Bone marrow aspirate smear — 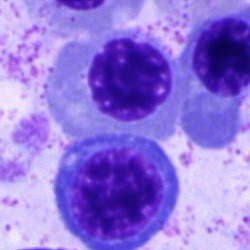

Impression → normoblast.